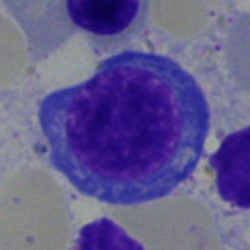Classification = pronormoblast.